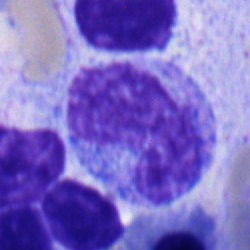

Cell type — lymphocyte.